Bone marrow aspirate smear:
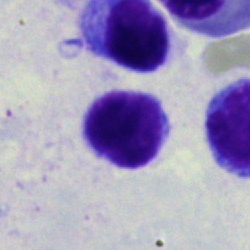Classification — lymphocyte.